250×250. Bone marrow smear. Field centered on one cell
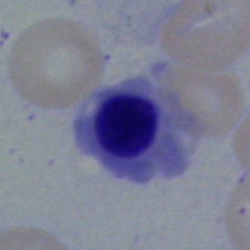
The cell type is myelocyte.